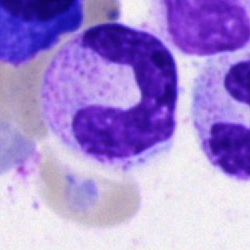
Cell type = neutrophil (segmented).